May-Grünwald-Giemsa/Pappenheim stain. Bone marrow aspirate smear — 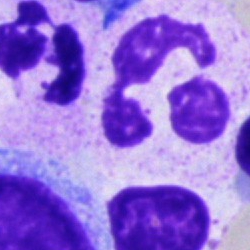 Showing a polymorphonuclear neutrophil.